Bone marrow smear — 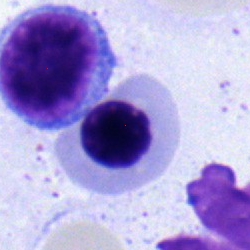

Q: What is the morphological classification of this cell?
A: A nucleated red blood cell.